Bone marrow aspirate smear. 250×250 px.
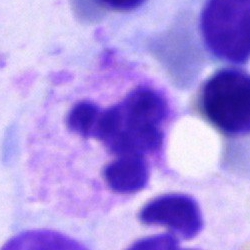Impression — polymorphonuclear neutrophil.